Bone marrow aspirate smear; field centered on one cell: 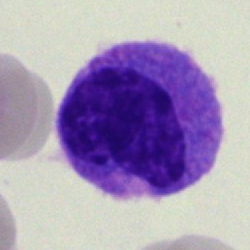 Morphology — monocyte.